Cropped around one cell · image size 250×250 · bone marrow aspirate smear
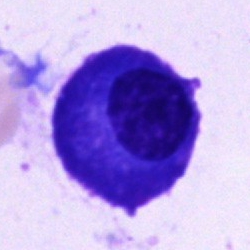Morphological class: plasmacyte.